Bone marrow aspirate smear
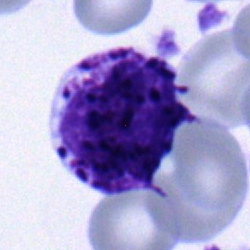 Impression — polymorphonuclear neutrophil.